Bone marrow aspirate smear: 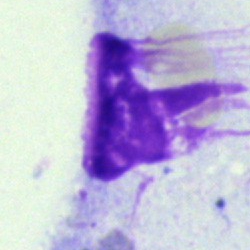Artefact.